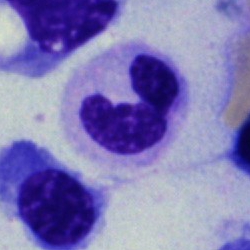Cell = neutrophil (segmented).